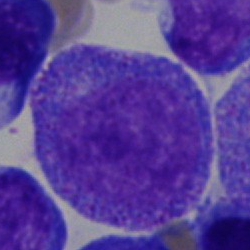
{"cell_type": "progranulocyte", "lineage": "myeloid"}